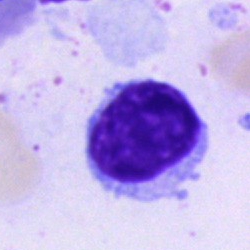

Bone marrow aspirate smear, cell at the center — lymphocyte.